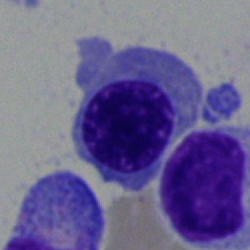

Classification — normoblast.